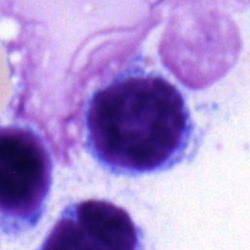
Cell type = lymphocyte.